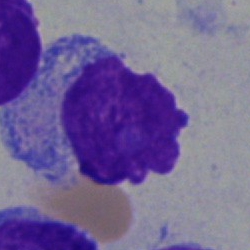 An artefact on a bone marrow smear.